Brightfield, 40× oil-immersion objective; bone marrow smear; May-Grünwald-Giemsa stain.
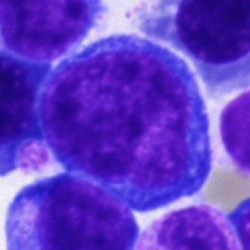Q: What is the morphological classification of this cell?
A: Proerythroblast.